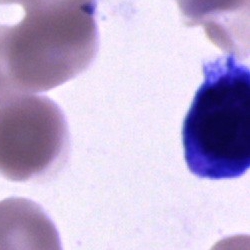

Morphology consistent with an unidentifiable cell.